Peripheral blood film:
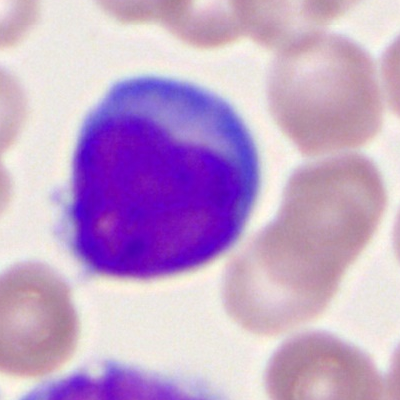Impression — myeloid blast.